Bone marrow aspirate smear: 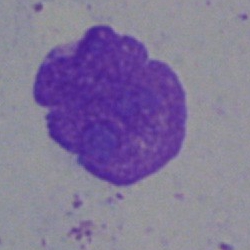

{"cell_type": "artifact"}